Bone marrow aspirate smear:
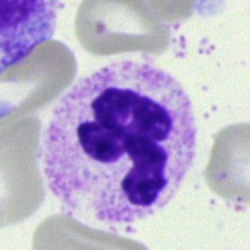 Morphological class: neutrophil (segmented).